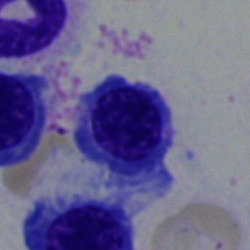 Specimen: bone marrow aspirate smear.
Morphological class: erythroblast.